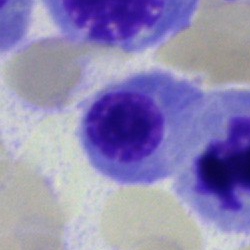 Morphological class: normoblast.